Pappenheim-stained. Bone marrow smear — 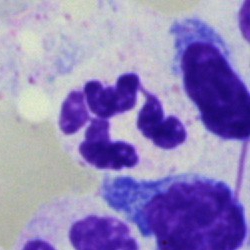
Impression → neutrophil (segmented).